Pappenheim-stained · 250×250 px · bone marrow smear
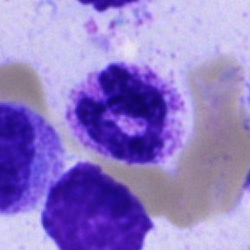

Specimen: bone marrow smear.
Classification: polymorphonuclear neutrophil.